Cell of interest centered in the field · bone marrow smear
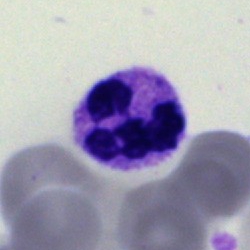 Showing a neutrophil (segmented).